May-Grünwald-Giemsa/Pappenheim stain · bone marrow smear.
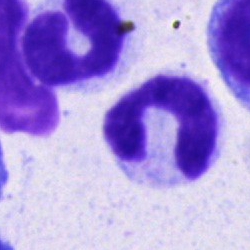
Q: Which cell type is shown here?
A: This is a neutrophil (band).